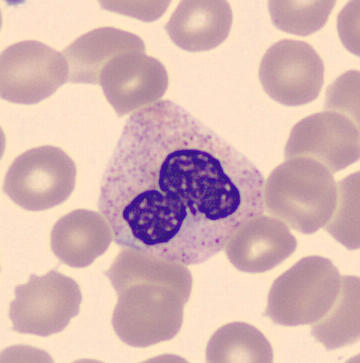Impression — segmented neutrophil.

Acquisition: Peripheral blood film. Automated cell imaging (CellaVision DM96).